Bone marrow aspirate smear · cell of interest centered in the field
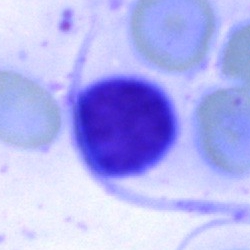 Morphological class: lymphocyte.